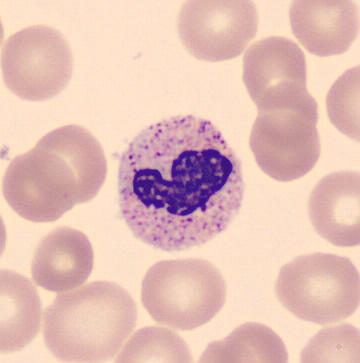
Peripheral blood smear.

Cell type: polymorphonuclear neutrophil.